Bone marrow aspirate smear. Field centered on one cell. 40× oil immersion
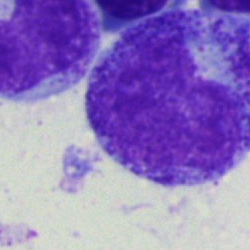

Showing a progranulocyte.